Field centered on one cell · bone marrow smear · brightfield, 40× oil-immersion objective — 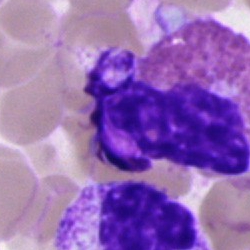

{"cell_type": "eosinophilic granulocyte"}